Peripheral blood smear: 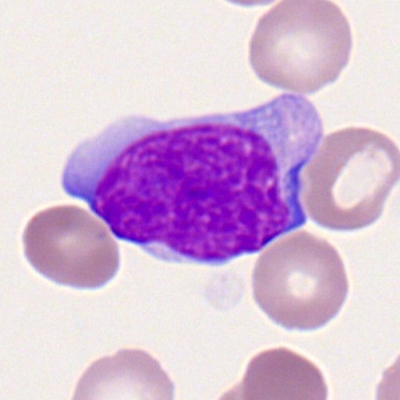
The cell is atypical lymphocyte.